Bone marrow aspirate smear.
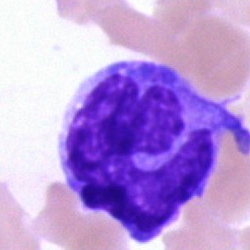 Monocyte.